Bone marrow aspirate smear
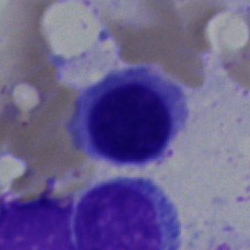
Cell type = nucleated red cell.